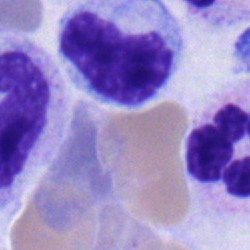

The cell type is metamyelocyte.